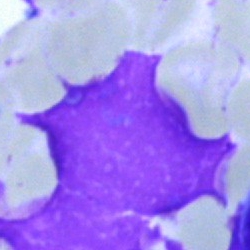{"cell_type": "artefact"}